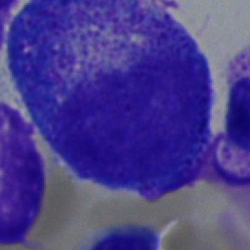Classification: progranulocyte.